Brightfield microscopy, 40× oil immersion · bone marrow smear — 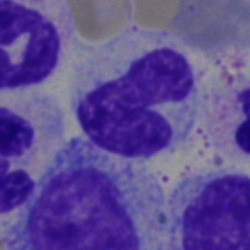
The cell shown is a band neutrophil.